Bone marrow smear: 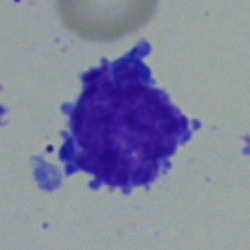Cell at the center identified as a blast.